Bone marrow smear: 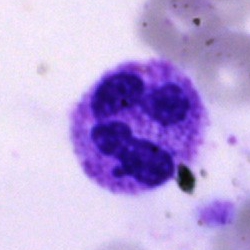 Specimen: bone marrow smear.
Cell type: segmented neutrophil.
Lineage: myeloid.